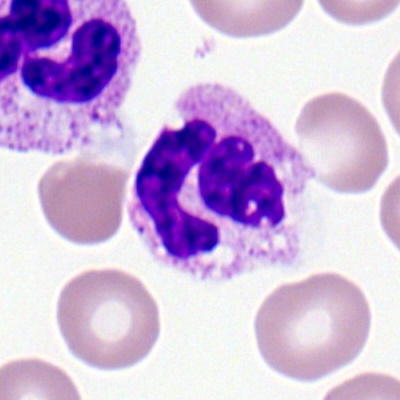

Single-cell crop from a peripheral blood smear: neutrophil (segmented).